400×400; peripheral blood film — 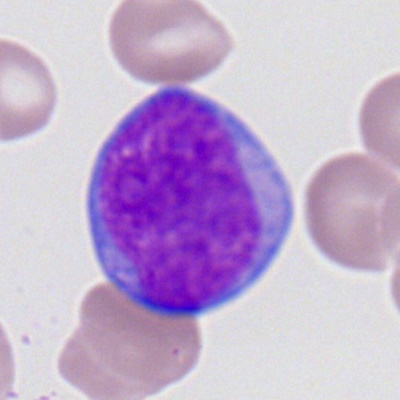
Q: Which cell type is shown here?
A: This is a myeloblast.